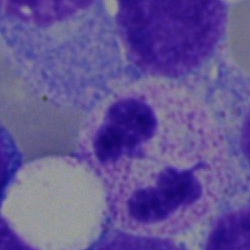 The morphological class is neutrophil (segmented).